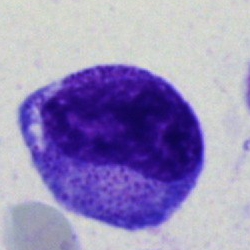 {"cell_type": "myelocyte", "lineage": "myeloid"}